Bone marrow aspirate smear:
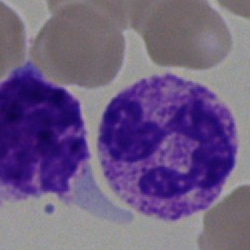
Q: Which cell type is shown here?
A: This is a segmented neutrophil.